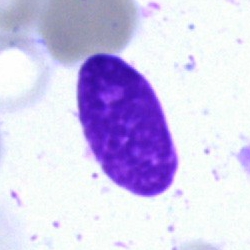 Specimen: bone marrow smear.
Morphological class: artifact.